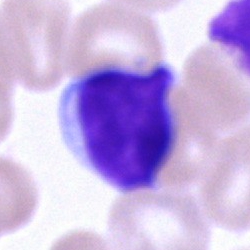
Morphology consistent with a lymphocyte.